Peripheral blood smear. Image size 400×400
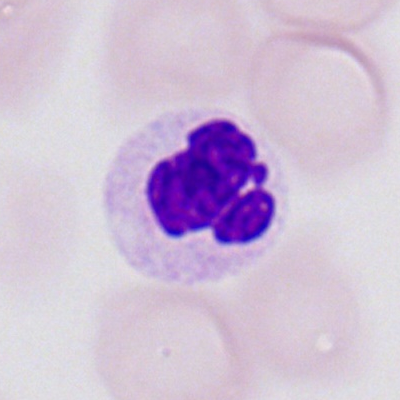 Classification = segmented neutrophil.